Bone marrow aspirate smear. 40× objective, oil immersion — 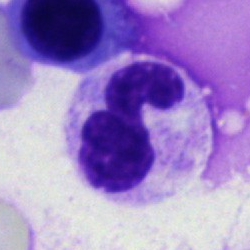
Specimen: bone marrow smear.
Morphological class: neutrophil (segmented).